Pappenheim-stained. Bone marrow aspirate smear — 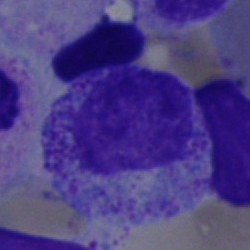 Impression — myelocyte.